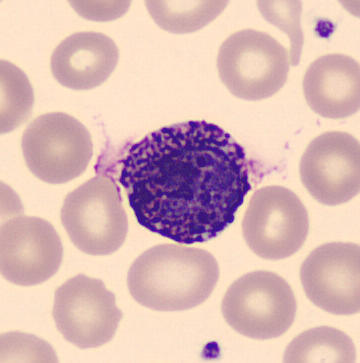 Peripheral blood film · May Grünwald-Giemsa stain · CellaVision DM96 digital cell image.

Cell type: basophilic granulocyte.